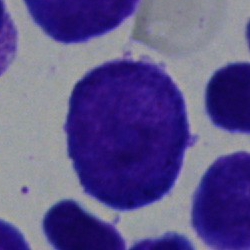
A lymphocyte.